Bone marrow smear · Pappenheim-stained — 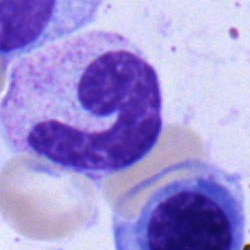Showing a band-form neutrophil.